Bone marrow smear. 250 by 250 pixels.
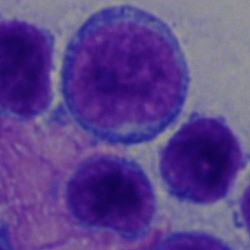 Q: Identify the cell.
A: This is a lymphocyte.